Bone marrow aspirate smear · cropped around one cell · 40× oil immersion:
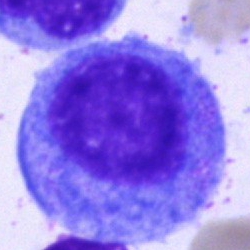 This is a promyelocyte.